Pappenheim-stained · bone marrow aspirate smear.
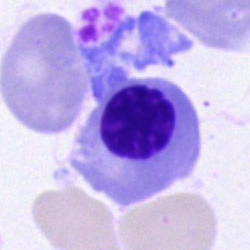

Classification — erythroblast.